Bone marrow aspirate smear · May-Grünwald-Giemsa stain:
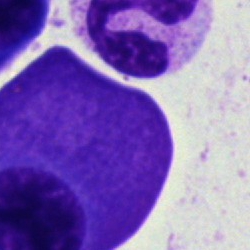Morphology consistent with a plasma cell.